Single-cell crop · bone marrow smear:
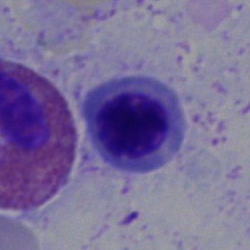
This is a nucleated red blood cell.